Bone marrow aspirate smear
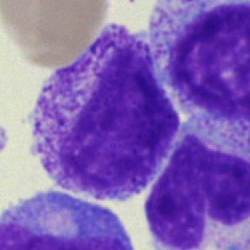 Cell at the center identified as a promyelocyte.